Bone marrow smear · single-cell crop.
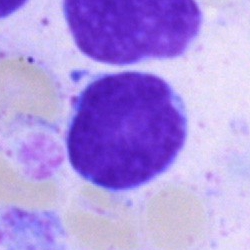

This is a blast.